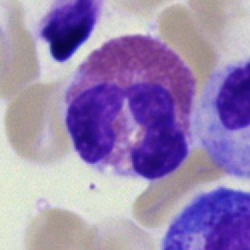
Eosinophilic granulocyte.